Bone marrow aspirate smear — 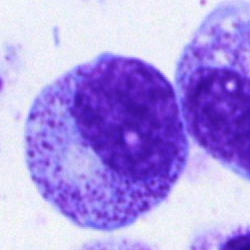
Morphological class — myelocyte.